Bone marrow aspirate smear. Image size 250×250 — 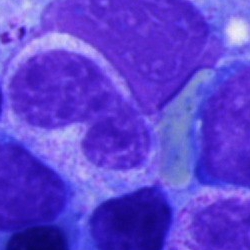Cell = neutrophil (segmented).